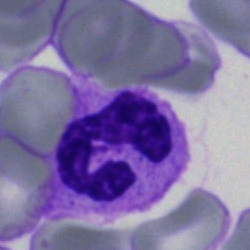

Showing a polymorphonuclear neutrophil.